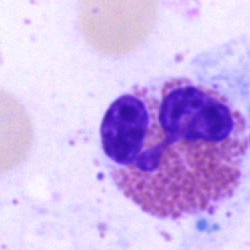
Morphological class = eosinophilic granulocyte.